250 by 250 pixels; bone marrow aspirate smear
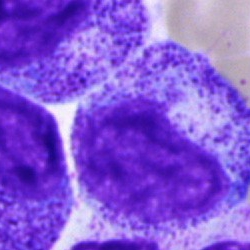
A progranulocyte.